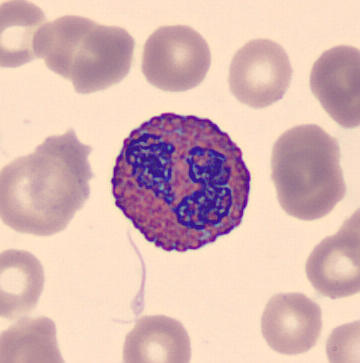This is an eosinophil. Image size 360×363. Cropped around one cell. Peripheral blood film.